Peripheral blood film — 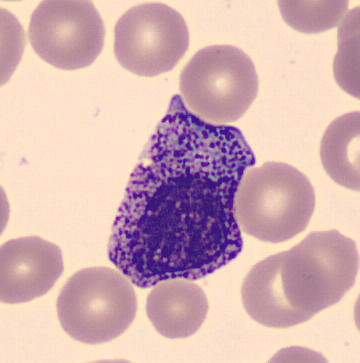 Morphology consistent with a metamyelocyte.